Bone marrow aspirate smear:
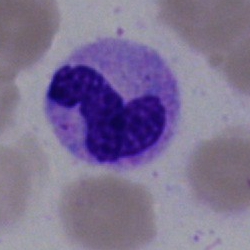Showing a stab cell.